Peripheral blood smear:
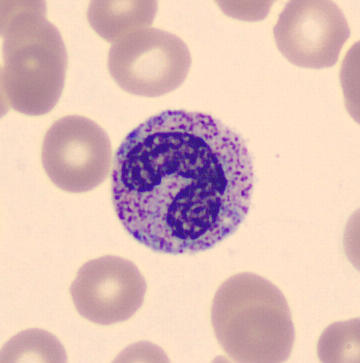Band neutrophil.